Field centered on one cell. Bone marrow aspirate smear:
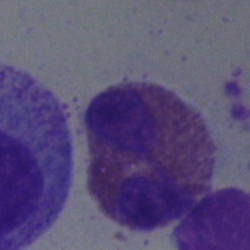 Eosinophil.